May-Grünwald-Giemsa/Pappenheim stain; bone marrow aspirate smear; brightfield, 40× oil-immersion objective
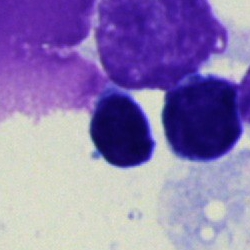
A lymphocyte.